Peripheral blood smear
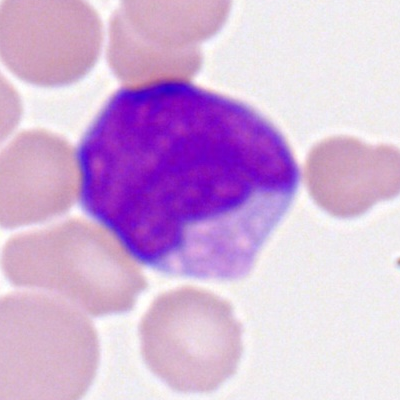
Specimen: peripheral blood smear.
Classification: myeloblast.
Lineage: myeloid.